May-Grünwald-Giemsa/Pappenheim stain · bone marrow aspirate smear — 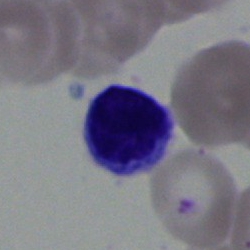 Cell at the center identified as a lymphocyte.